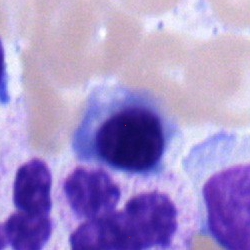
A nucleated red cell on a bone marrow smear.